Bone marrow smear — 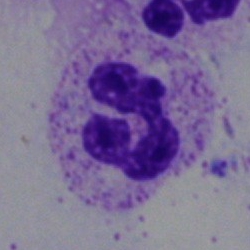 This is a neutrophil (segmented).